Pappenheim-stained · bone marrow smear
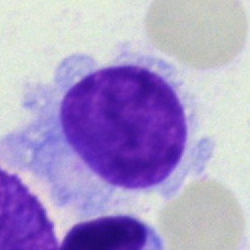 Q: What type of cell is this?
A: A hairy cell.